Bone marrow smear. Brightfield microscopy, 40× oil immersion. Cell of interest centered in the field
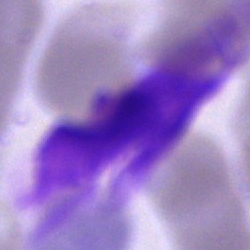

Morphology consistent with an artifact.